Bone marrow smear: 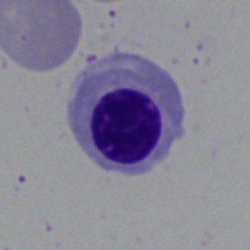
Impression → nucleated red blood cell.